Bone marrow aspirate smear — 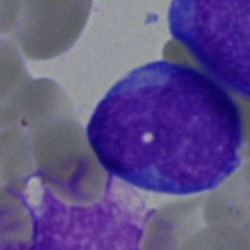 Morphology → blast.